Bone marrow aspirate smear. Field centered on one cell — 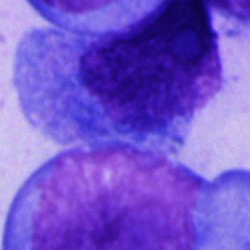
Q: What cell is this?
A: This is an unidentifiable cell.